Bone marrow smear:
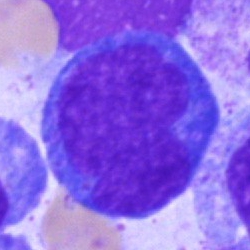

Showing a blast.